400×400. Peripheral blood smear — 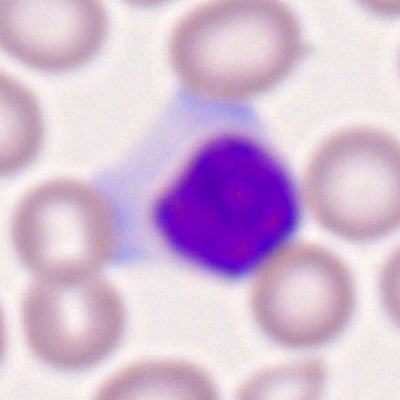Cell type — lymphocyte.